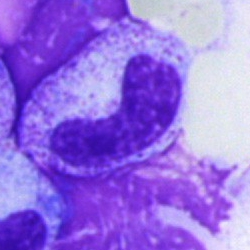The cell type is band-form neutrophil.